Bone marrow smear: 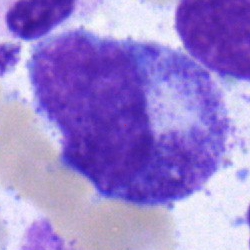Specimen: bone marrow aspirate smear.
Classification: promyelocyte.
Lineage: myeloid.